Bone marrow aspirate smear: 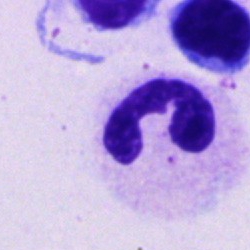Cell at the center identified as a polymorphonuclear neutrophil.